Bone marrow aspirate smear; single-cell crop; 40× objective, oil immersion: 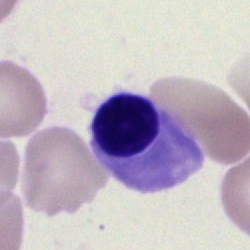
{"cell_type": "normoblast"}